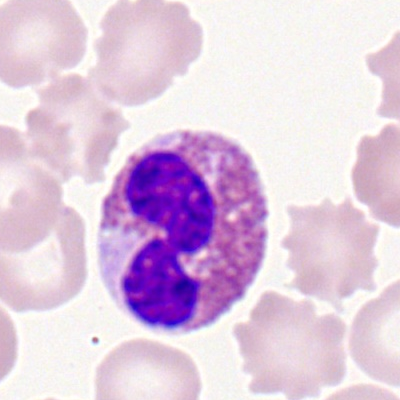 {"cell_type": "eosinophilic granulocyte", "lineage": "myeloid"}